Peripheral blood smear.
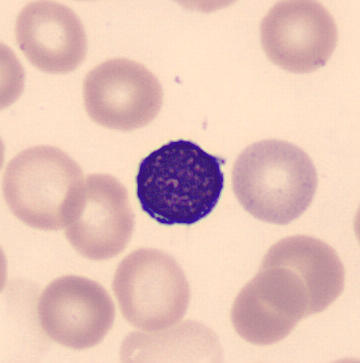
Q: Identify the cell.
A: A lymphocyte.